Bone marrow aspirate smear.
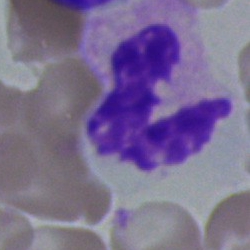

Morphology consistent with a neutrophil (segmented).